250×250 · bone marrow smear: 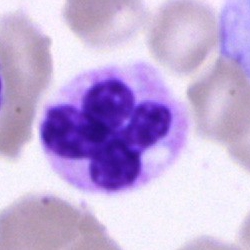 Morphology — segmented neutrophil.